Bone marrow aspirate smear
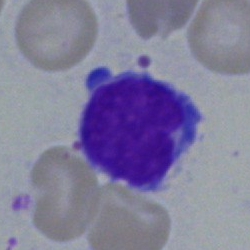 Lymphocyte.